Bone marrow aspirate smear: 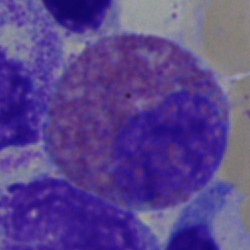The cell shown is an eosinophil.